Bone marrow aspirate smear; May-Grünwald-Giemsa stain; brightfield, 40× oil-immersion objective.
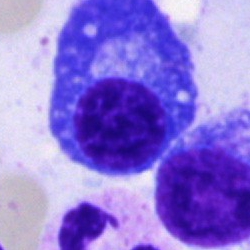
Morphology consistent with a plasmacyte.